Bone marrow smear: 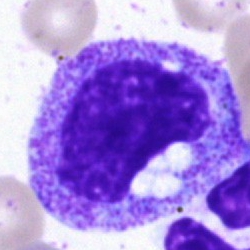
Morphological class — progranulocyte.